Bone marrow smear — 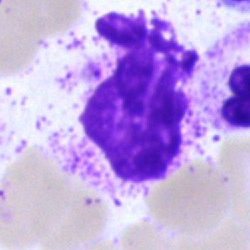Specimen: bone marrow aspirate smear.
Cell: artefact.